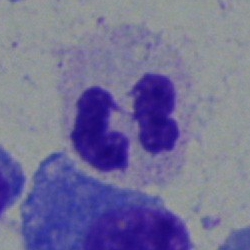
Cell at the center identified as a neutrophil (segmented).